250×250 px · cropped around one cell · bone marrow smear:
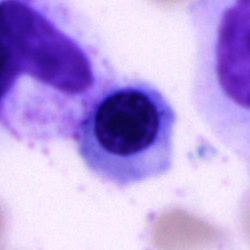

Classification = normoblast.